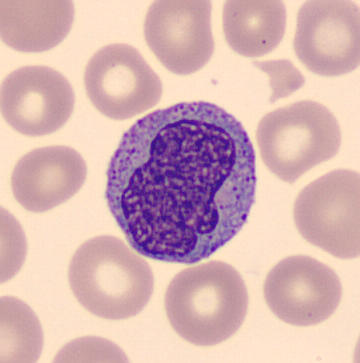 Peripheral blood smear. Showing a monocyte.